Bone marrow aspirate smear
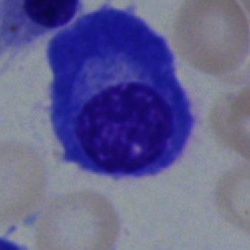A plasmacyte.